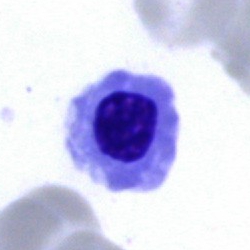 Specimen: bone marrow aspirate smear.
Morphological class: normoblast.